Bone marrow smear:
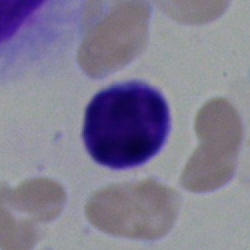
Showing a lymphocyte.